Bone marrow aspirate smear: 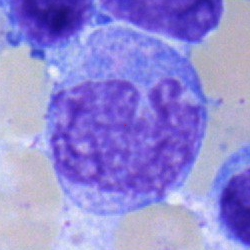 Specimen: bone marrow aspirate smear.
Classification: monocyte.
Lineage: myeloid.